Cropped around one cell; bone marrow aspirate smear.
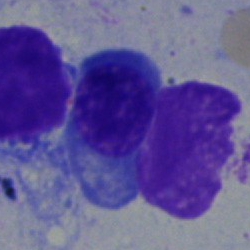 Cell type: nucleated red cell.